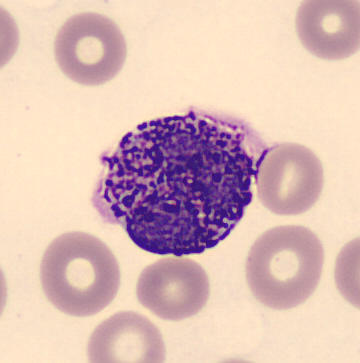

{"cell_type": "basophilic granulocyte", "lineage": "myeloid"} Acquisition: Field centered on one cell; peripheral blood film.